Bone marrow smear — 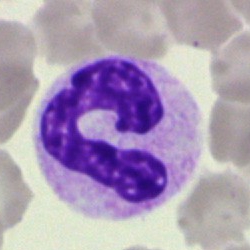
Classification = segmented neutrophil.